Brightfield, 40× oil-immersion objective; bone marrow smear; 250×250 px — 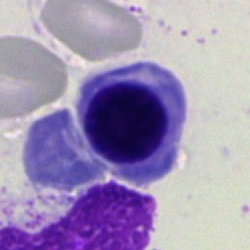 Specimen: bone marrow smear.
Morphological class: nucleated red blood cell.